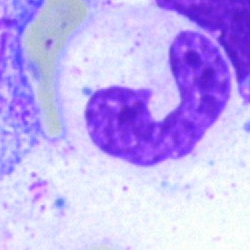
Single-cell crop from a bone marrow smear: band neutrophil.